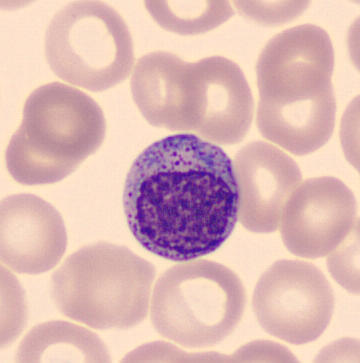

Peripheral blood smear; 360×363 px; May-Grünwald-Giemsa-stained. Q: What type of cell is this?
A: It is a myelocyte.